Peripheral blood smear; 400 by 400 pixels:
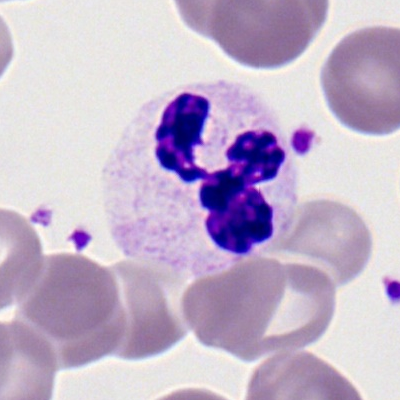
Showing a neutrophil (segmented).